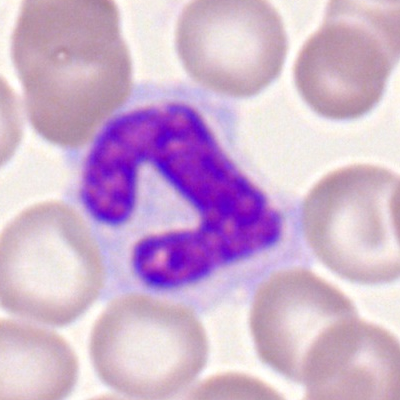 Specimen: peripheral blood film.
Classification: monocyte.